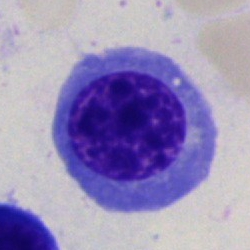
Bone marrow aspirate smear, cell at the center — nucleated red cell.